Peripheral blood smear — 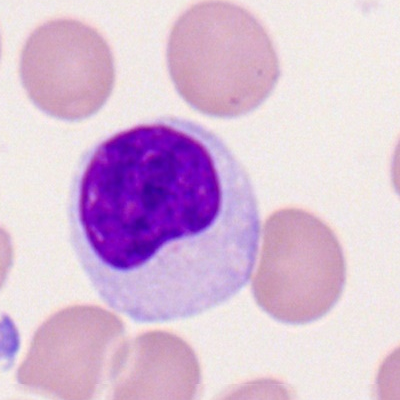 Morphology — lymphocyte.